Field centered on one cell · May-Grünwald-Giemsa stain · bone marrow aspirate smear — 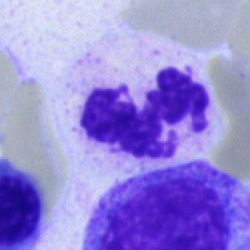

This is a neutrophil (segmented).